May-Grünwald-Giemsa stain · bone marrow smear · 250×250.
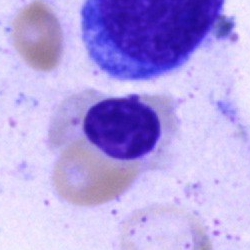

Q: Which cell type is shown here?
A: A normoblast.